Bone marrow aspirate smear. Image size 250×250. 40× oil immersion: 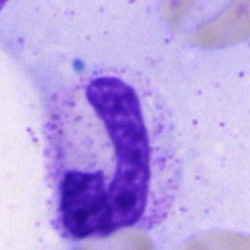

Classification = neutrophil (band).